May-Grünwald-Giemsa/Pappenheim stain · bone marrow smear:
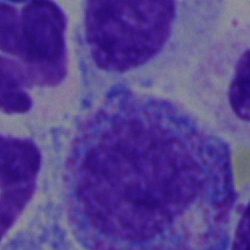
The cell shown is a progranulocyte.